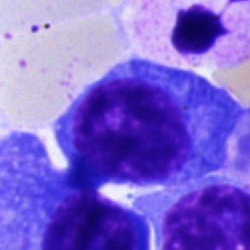
Classification: plasma cell.